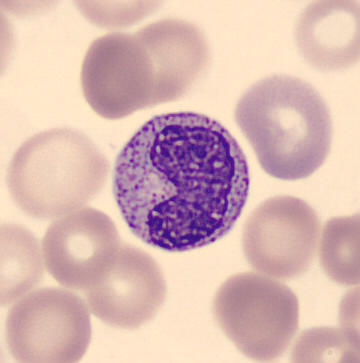 Field centered on one cell. 360 by 363 pixels. Peripheral blood film. Morphological class = metamyelocyte.